Bone marrow smear:
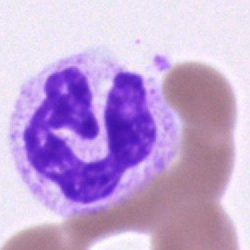
The cell is segmented neutrophil.